Bone marrow aspirate smear:
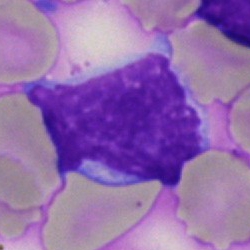

Q: Identify the cell.
A: This is a lymphocyte.